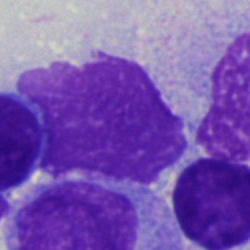

Q: What is shown here?
A: Artifact.